Cropped around one cell · bone marrow smear
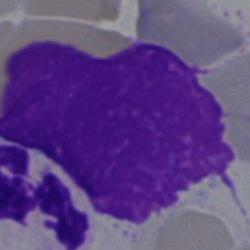
Q: What is shown here?
A: This is an artifact.